Bone marrow smear.
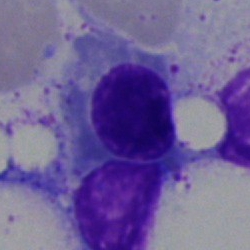{"cell_type": "nucleated red blood cell"}